Bone marrow smear.
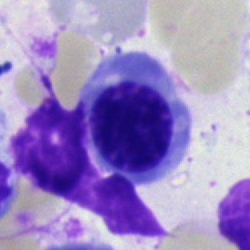

Cell: erythroblast.